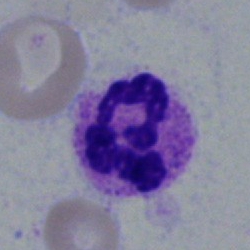
Q: Which cell type is shown here?
A: This is a polymorphonuclear neutrophil.